Peripheral blood smear:
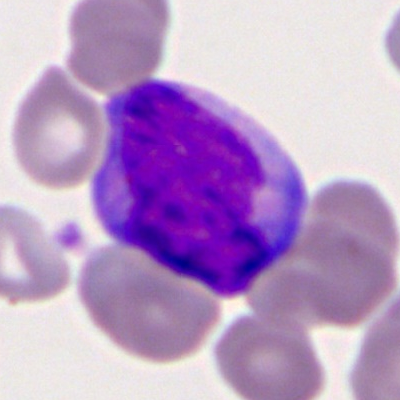
Myeloid blast.